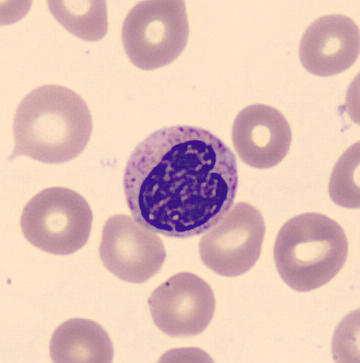
Cell = metamyelocyte.